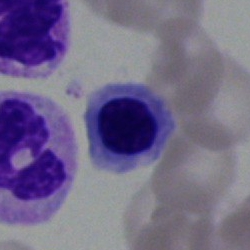
Bone marrow aspirate smear, cell at the center — normoblast.